May-Grünwald-Giemsa stain; bone marrow smear: 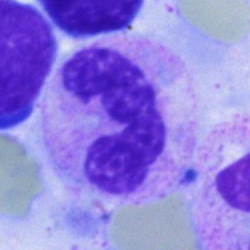

Cell — neutrophil (segmented).